Peripheral blood smear. Romanowsky-stained
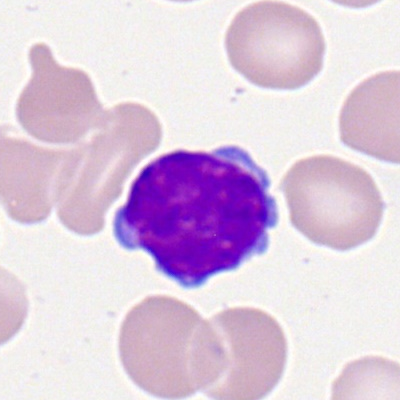Classification — lymphocyte.